Bone marrow smear:
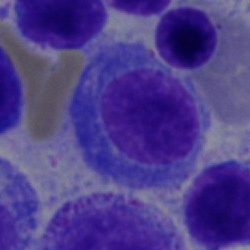

Q: What is the morphological classification of this cell?
A: It is a plasmacyte.